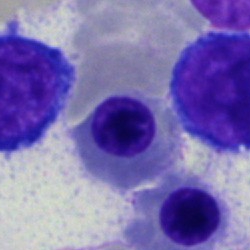
Erythroblast.